Bone marrow smear — 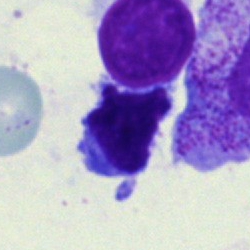Lymphocyte.